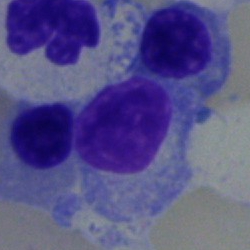 The cell type is lymphocyte.